Bone marrow aspirate smear: 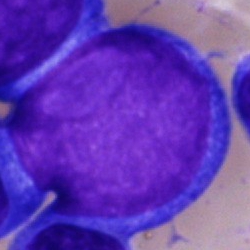
This is a blast.